Bone marrow smear.
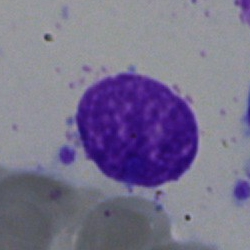

Artifact.